Peripheral blood film · single-cell crop · 100× oil immersion, 14.14 px/µm — 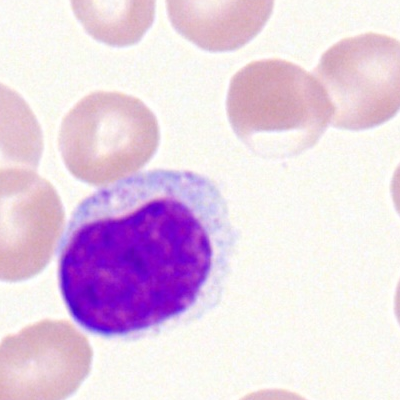

Specimen: peripheral blood film.
Cell: typical lymphocyte.
Lineage: lymphoid.